Bone marrow smear
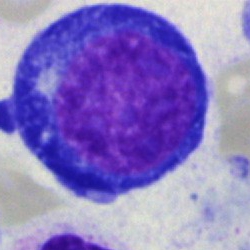
Showing a nucleated red cell.